Bone marrow aspirate smear
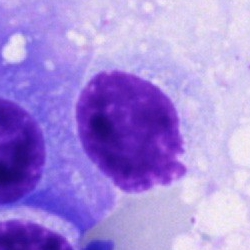

Cell type: artifact.